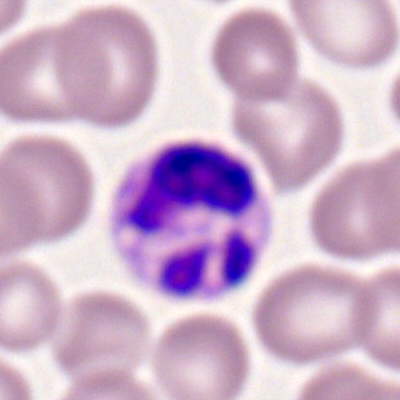

This is a neutrophil (segmented).